Bone marrow smear · cell of interest centered in the field · 40× objective, oil immersion: 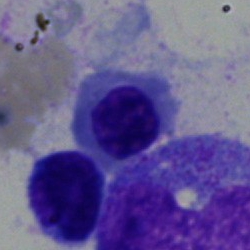 Morphology consistent with a nucleated red blood cell.